Bone marrow smear
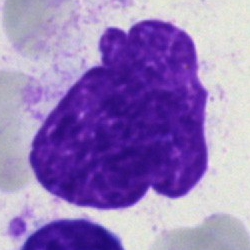
The morphological class is artifact.